Bone marrow smear:
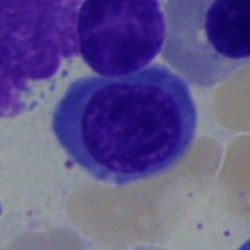Normoblast.